Bone marrow smear · 250×250 px.
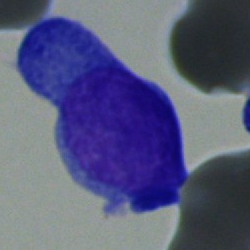 Q: What is shown here?
A: A plasma cell.